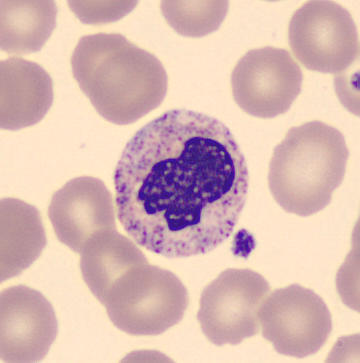
Impression — band-form neutrophil.